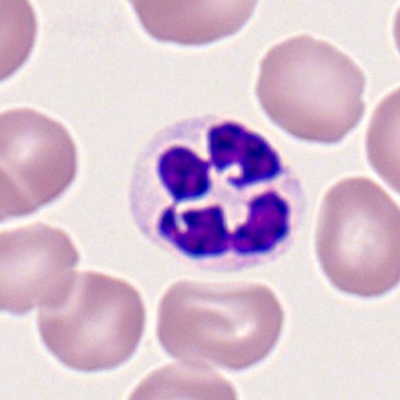 This is a segmented neutrophil.